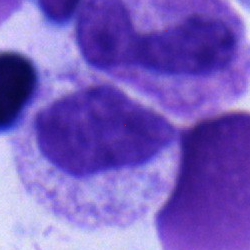 Morphological class = myelocyte.